Bone marrow aspirate smear.
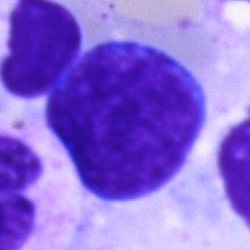
The cell is artefact.